Peripheral blood film — 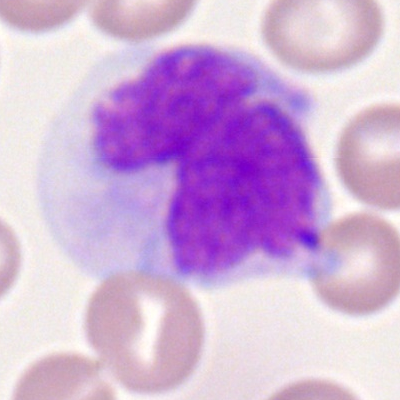
{"cell_type": "monocyte"}